Bone marrow aspirate smear · brightfield microscopy, 40× oil immersion:
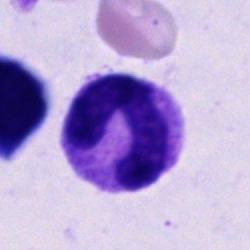

Stab cell.